Bone marrow smear: 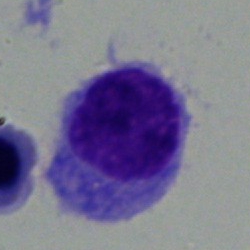Morphological class: lymphocyte.